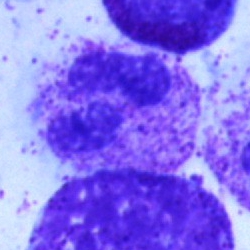Showing a polymorphonuclear neutrophil.